Bone marrow aspirate smear.
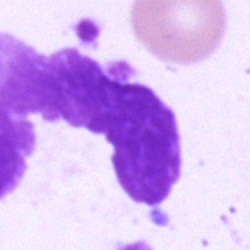
Q: What is shown here?
A: An artefact.